Peripheral blood film:
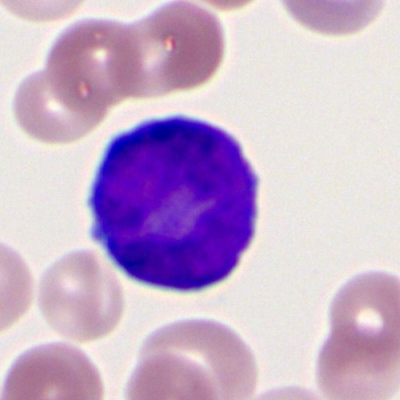 Specimen: peripheral blood film.
Cell: myeloblast.
Lineage: myeloid.